40× objective, oil immersion · bone marrow smear: 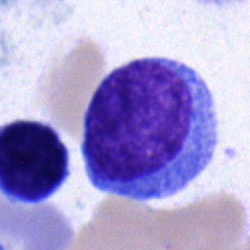 Q: What type of cell is this?
A: Blast.